Bone marrow smear. 250×250 px. MGG-stained:
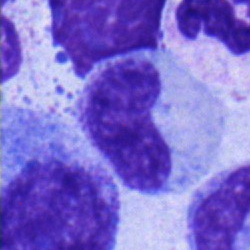

Metamyelocyte.